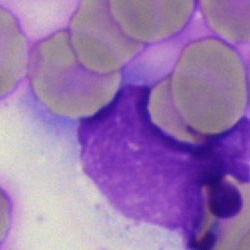 Morphological class: artifact.